Bone marrow smear:
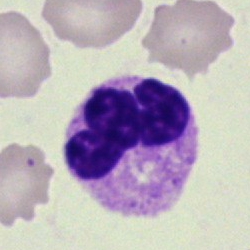

Showing a neutrophil (segmented).